May-Grünwald-Giemsa/Pappenheim stain. Bone marrow aspirate smear — 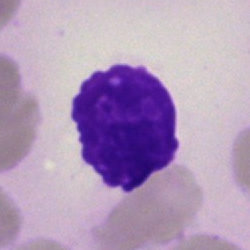
The cell is artefact.